Bone marrow smear:
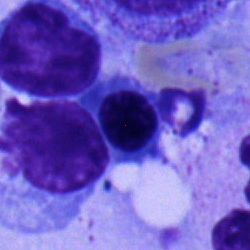

Morphology consistent with a normoblast.